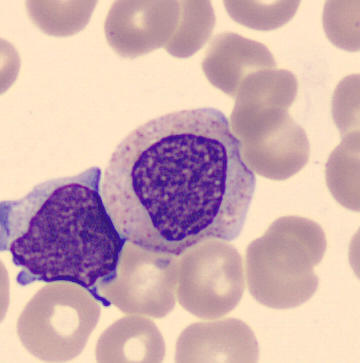Specimen: peripheral blood smear.
Cell: myelocyte.
Lineage: myeloid.
Acquisition: Automated cell imaging (CellaVision DM96). MGG-stained.